Cell of interest centered in the field; bone marrow smear.
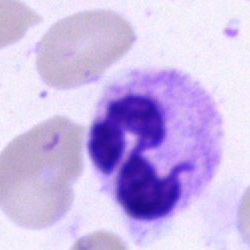
Morphological class: polymorphonuclear neutrophil.